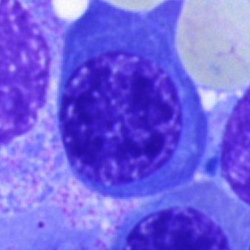This is a nucleated red blood cell.